Brightfield microscopy, 40× oil immersion. Bone marrow smear:
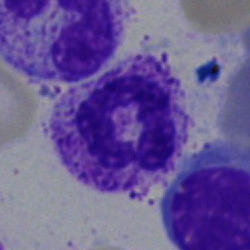

Morphological class — polymorphonuclear neutrophil.